May-Grünwald-Giemsa/Pappenheim stain; bone marrow aspirate smear:
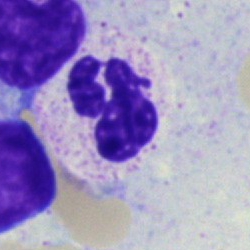 Specimen: bone marrow smear.
Cell type: neutrophil (segmented).
Lineage: myeloid.